Peripheral blood film · CellaVision DM96 · 360×363 px: 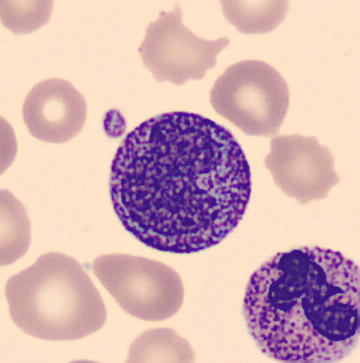The cell shown is a progranulocyte.